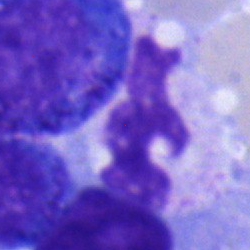

Single-cell crop from a bone marrow smear: neutrophil (segmented).